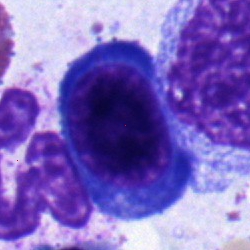
{"cell_type": "normoblast", "lineage": "erythroid"}